Bone marrow smear. Image size 250×250. Brightfield, 40× oil-immersion objective
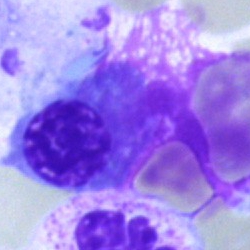 The classification is artifact.